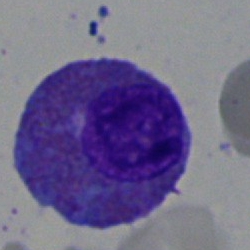Cell type = eosinophilic granulocyte.